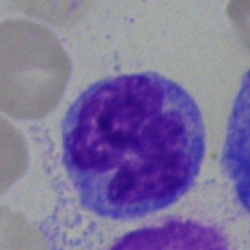 The cell shown is a blast.